Bone marrow aspirate smear: 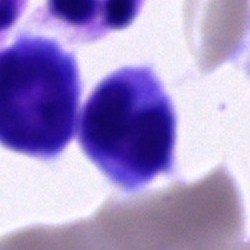

Showing an unidentifiable cell.